Bone marrow aspirate smear:
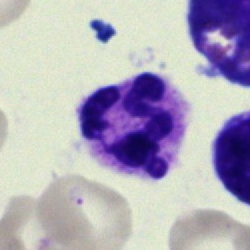

Morphology consistent with a polymorphonuclear neutrophil.